Bone marrow aspirate smear: 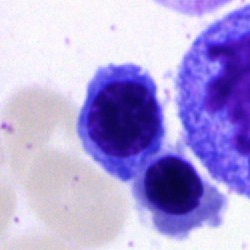
Morphology — nucleated red blood cell.